40× objective, oil immersion. MGG-stained. Bone marrow aspirate smear — 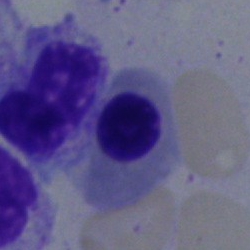
This is an erythroblast.